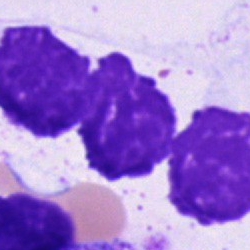
Bone marrow aspirate smear, cell at the center — artifact.